Bone marrow smear: 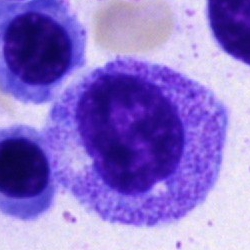 The cell shown is a progranulocyte.